Cropped around one cell; bone marrow aspirate smear
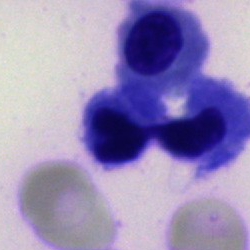

Q: What type of cell is this?
A: A normoblast.